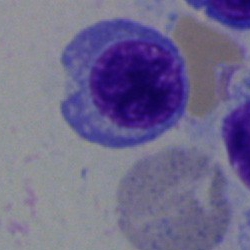Morphological class — nucleated red cell.